Bone marrow aspirate smear:
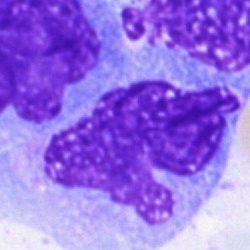 Q: What is the morphological classification of this cell?
A: This is a monocyte.